Bone marrow smear: 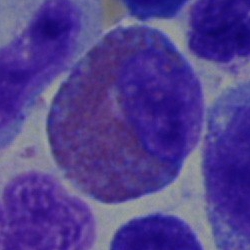
Morphology → eosinophil.